Pappenheim-stained · bone marrow aspirate smear
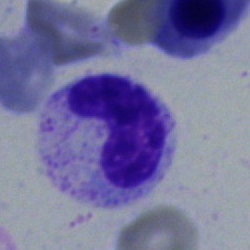{"cell_type": "band neutrophil", "lineage": "myeloid"}